Bone marrow aspirate smear
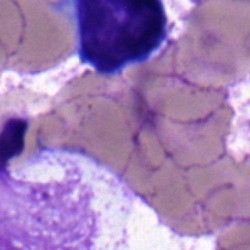

{"cell_type": "lymphocyte"}